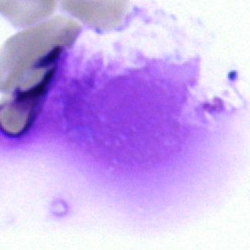
The classification is artefact.